Bone marrow smear
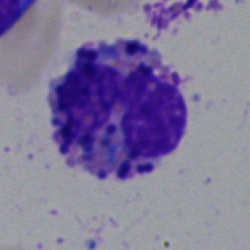 Morphological class: basophil.